Bone marrow smear: 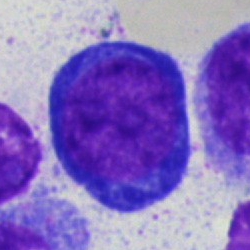
The morphological class is proerythroblast.